Peripheral blood smear: 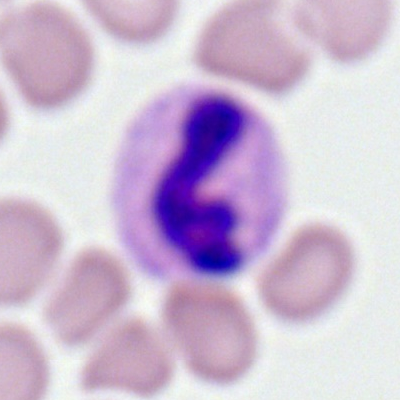Impression → segmented neutrophil.